May-Grünwald-Giemsa stain · bone marrow smear
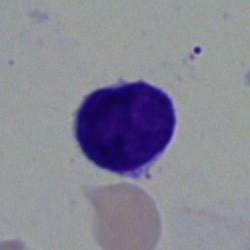

Specimen: bone marrow smear.
Cell: lymphocyte.